Brightfield, 40× oil-immersion objective · bone marrow aspirate smear.
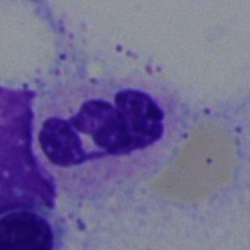The cell type is polymorphonuclear neutrophil.